Bone marrow aspirate smear:
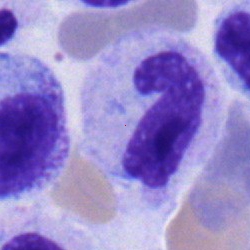

Cell — neutrophil (band).